Bone marrow aspirate smear; single-cell crop — 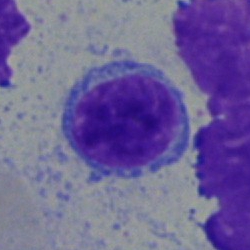

The classification is plasma cell.